Bone marrow smear.
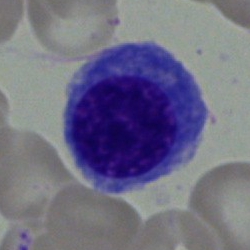
{"cell_type": "erythroblast", "lineage": "erythroid"}